May-Grünwald-Giemsa stain · bone marrow smear · 250 by 250 pixels:
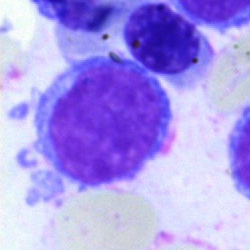 Lymphocyte.